Bone marrow aspirate smear:
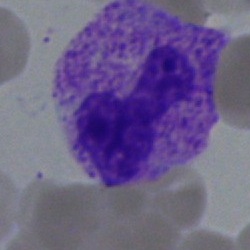

Showing a neutrophil (band).